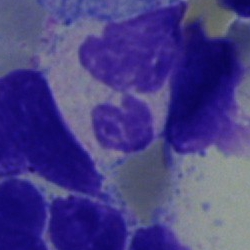
Classification = segmented neutrophil.